Bone marrow aspirate smear; 40× objective, oil immersion; MGG-stained
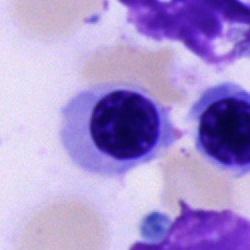 Specimen: bone marrow smear.
Cell: normoblast.
Lineage: erythroid.